Bone marrow aspirate smear — 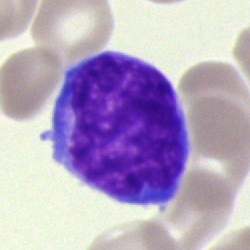{"cell_type": "blast"}